Peripheral blood film: 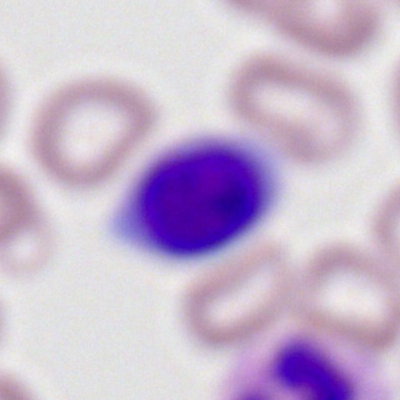A lymphocyte.